Peripheral blood smear:
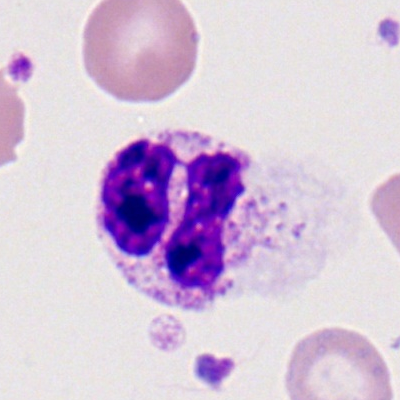This is a segmented neutrophil.